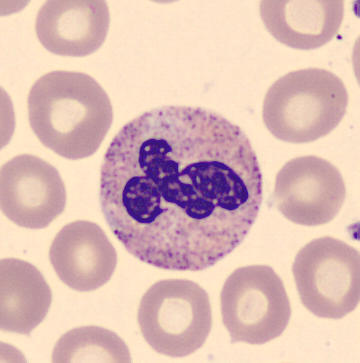 Q: What cell is this?
A: A segmented neutrophil.